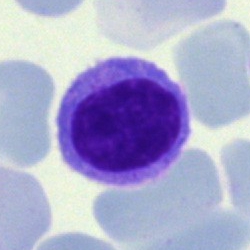 Specimen: bone marrow aspirate smear.
Cell: lymphocyte.